May-Grünwald-Giemsa/Pappenheim stain. Bone marrow smear — 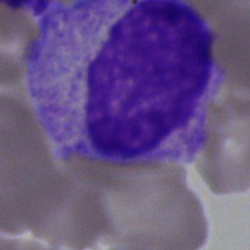
Cell at the center identified as a myelocyte.